Image size 250×250 · brightfield, 40× oil-immersion objective · bone marrow aspirate smear.
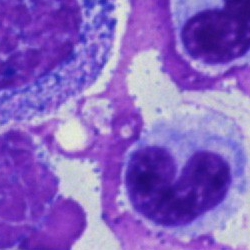
Morphology — stab cell.